250×250. Bone marrow aspirate smear — 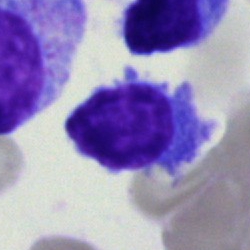

Cell at the center identified as a lymphocyte.